Brightfield, 40× oil-immersion objective; bone marrow smear — 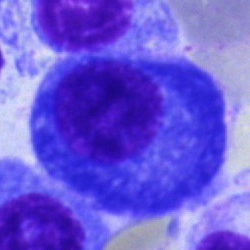
The cell shown is a plasmacyte.